Romanowsky-type stain; cell of interest centered in the field; peripheral blood smear.
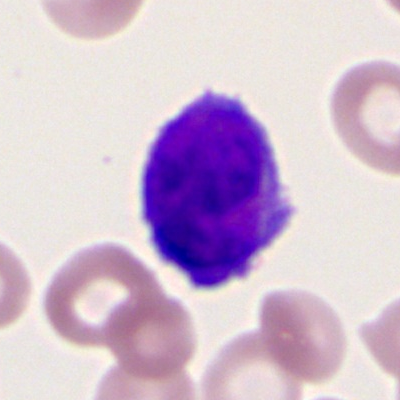
Morphology consistent with a myeloid blast.